MGG-stained; bone marrow aspirate smear:
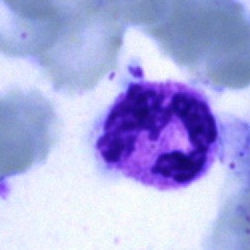

{"cell_type": "polymorphonuclear neutrophil"}